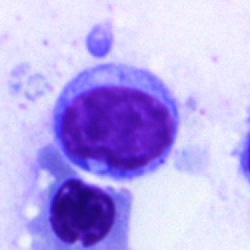 Classification = lymphocyte.